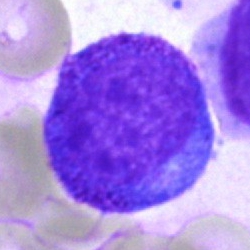Morphology → promyelocyte.